Bone marrow smear — 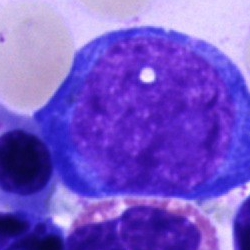The cell shown is a pronormoblast.